Bone marrow aspirate smear. Brightfield microscopy, 40× oil immersion — 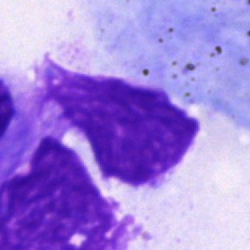

Specimen: bone marrow aspirate smear.
Classification: artefact.